Bone marrow aspirate smear
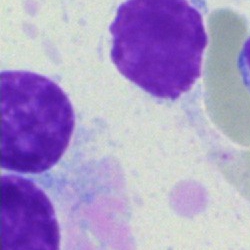 Specimen: bone marrow smear.
Morphological class: artifact.